Bone marrow smear: 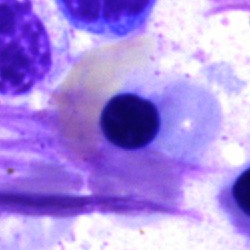
Classification — normoblast.